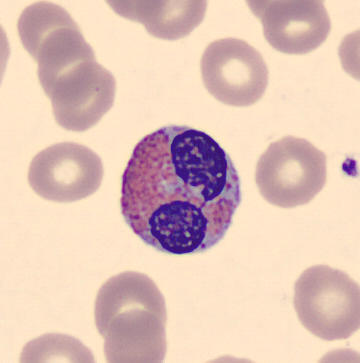Acquisition: Peripheral blood smear.

The morphological class is eosinophil.